Image size 250×250. Single-cell crop. Bone marrow aspirate smear.
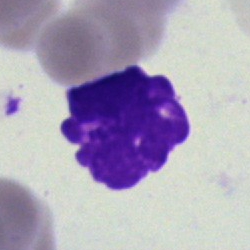
Morphological class = artifact.